250×250; 40× objective, oil immersion; bone marrow aspirate smear:
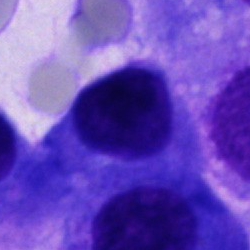

Other cell type.